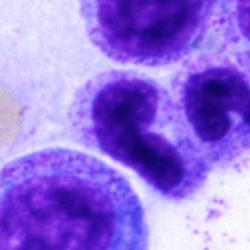Impression → stab cell.